Bone marrow aspirate smear · cell of interest centered in the field:
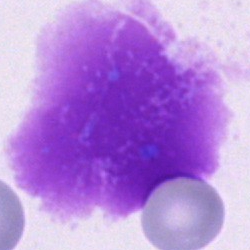Impression — artifact.